Peripheral blood film: 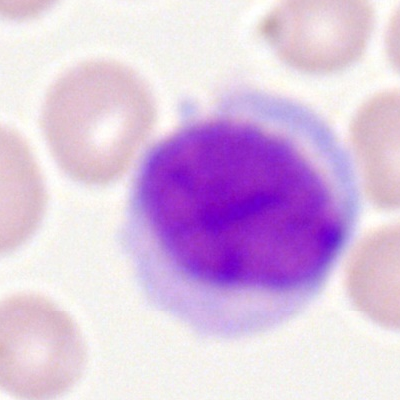 Monocyte.